Bone marrow smear: 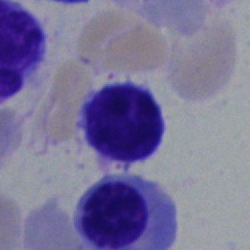
Cell: lymphocyte.